MGG-stained · bone marrow smear.
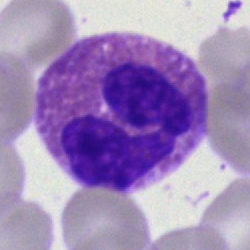This is an eosinophil.